Peripheral blood smear. Field centered on one cell
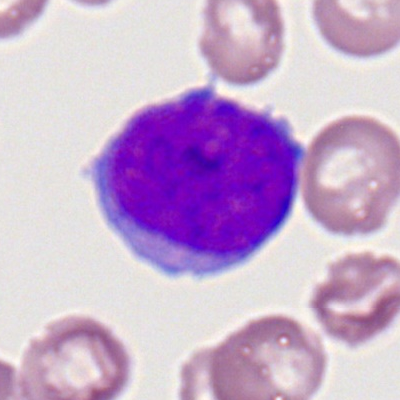 The cell type is lymphocyte.